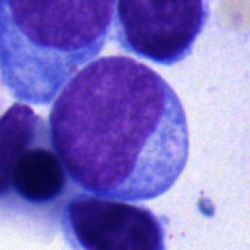 Bone marrow smear showing a lymphocyte.